Bone marrow aspirate smear: 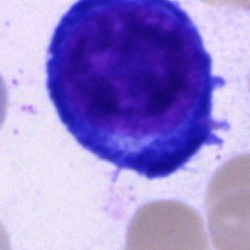
{"cell_type": "pronormoblast", "lineage": "erythroid"}